40× oil immersion. Bone marrow aspirate smear — 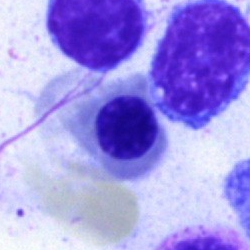

Showing a nucleated red cell.